Bone marrow smear · May-Grünwald-Giemsa stain · cell of interest centered in the field.
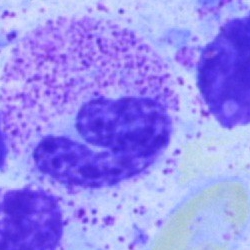The cell type is polymorphonuclear neutrophil.